Bone marrow aspirate smear; 250×250 px; single-cell crop:
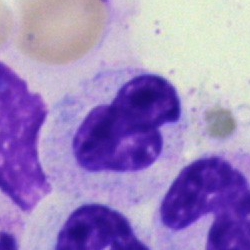

Cell at the center identified as a polymorphonuclear neutrophil.